Bone marrow smear · May-Grünwald-Giemsa stain
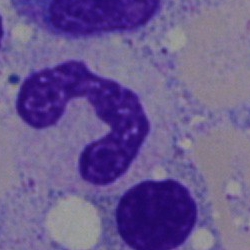Cell at the center identified as a segmented neutrophil.